Bone marrow aspirate smear: 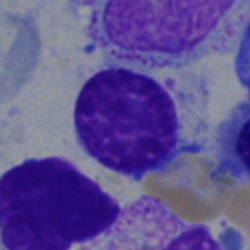Cell at the center identified as a lymphocyte.